Bone marrow aspirate smear · brightfield microscopy, 40× oil immersion:
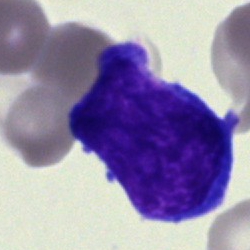
Cell at the center identified as a blast.